250×250. Bone marrow aspirate smear: 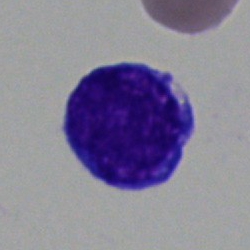Specimen: bone marrow aspirate smear.
Cell type: blast.